Peripheral blood smear · May Grünwald-Giemsa stain · CellaVision DM96.
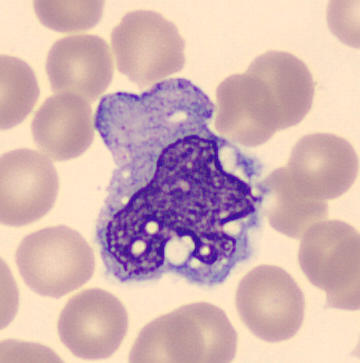

The cell shown is a monocyte.